Bone marrow aspirate smear — 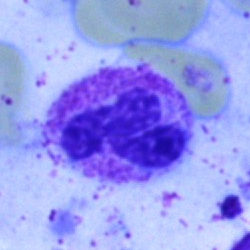
Morphology consistent with a segmented neutrophil.